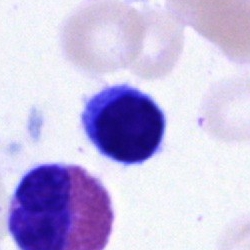

Bone marrow smear showing a lymphocyte.